Bone marrow smear. Cropped around one cell: 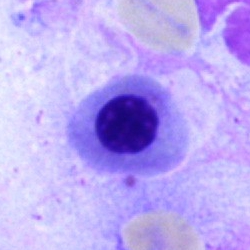Specimen: bone marrow smear.
Classification: nucleated red cell.